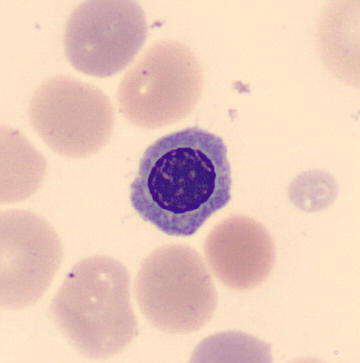

Morphology consistent with a normoblast.